Bone marrow aspirate smear:
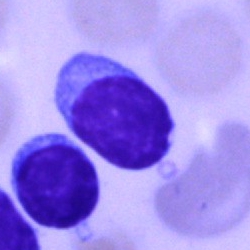Morphology consistent with a lymphocyte.